Bone marrow aspirate smear; cell of interest centered in the field; MGG-stained:
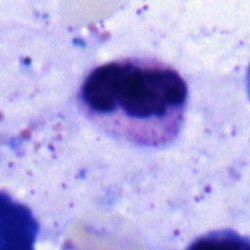
Polymorphonuclear neutrophil.